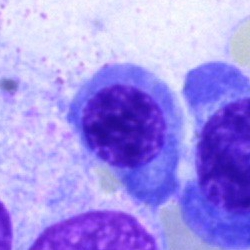
Morphology → erythroblast.